Peripheral blood smear; 100× oil immersion, 14.14 px/µm.
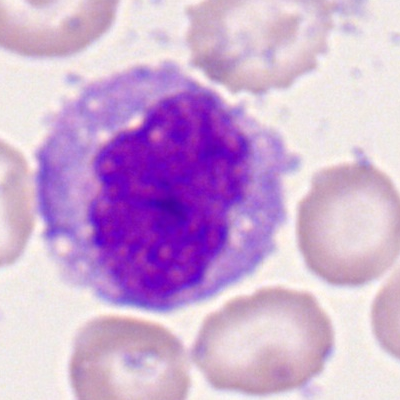
A monocyte.